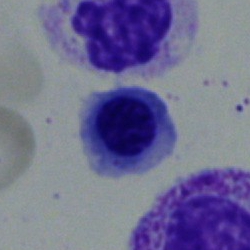Morphology — erythroblast.